40× objective, oil immersion. Bone marrow smear:
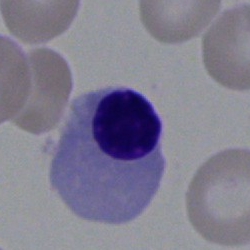Q: What type of cell is this?
A: This is a nucleated red blood cell.